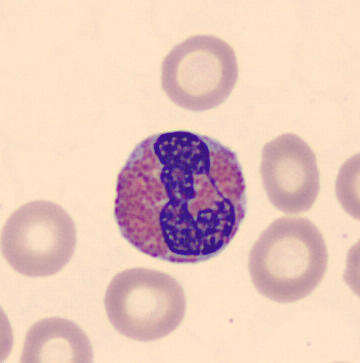 CellaVision DM96 · MGG-stained.

Specimen: peripheral blood smear.
Classification: eosinophil.